250×250 px · bone marrow aspirate smear · May-Grünwald-Giemsa/Pappenheim stain — 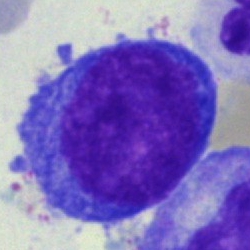{"cell_type": "pronormoblast", "lineage": "erythroid"}